Peripheral blood smear.
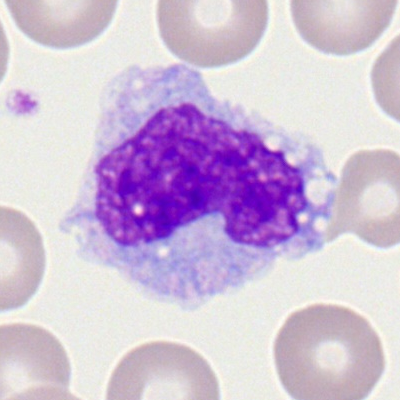 Specimen: peripheral blood smear.
Classification: monocyte.
Lineage: myeloid.